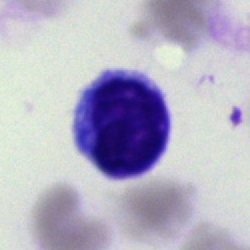 Q: Which cell type is shown here?
A: It is a lymphocyte.